Brightfield microscopy, 40× oil immersion · bone marrow aspirate smear · cell of interest centered in the field:
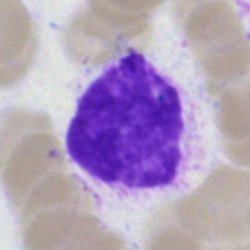
{"cell_type": "artefact"}